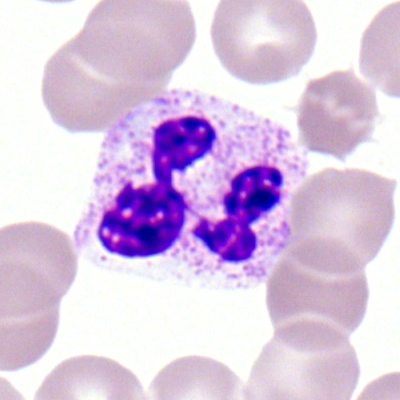Q: What type of cell is this?
A: Polymorphonuclear neutrophil.